Bone marrow aspirate smear — 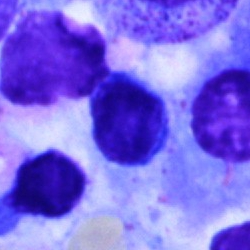
The cell is artefact.